Bone marrow smear.
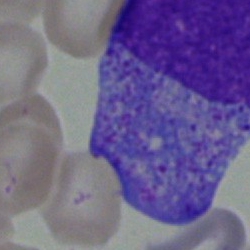

Q: Identify the cell.
A: This is a progranulocyte.